Bone marrow aspirate smear.
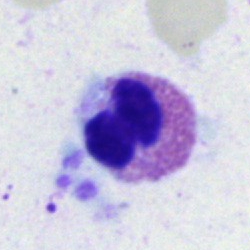

This is an eosinophilic granulocyte.